Peripheral blood smear
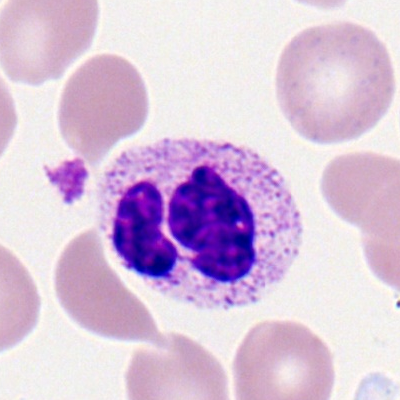
Q: What is shown here?
A: It is a segmented neutrophil.